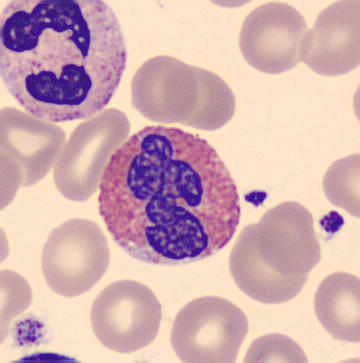 Image: Single-cell crop; 360×363 px. Specimen: peripheral blood smear.
Cell type: eosinophil.